Bone marrow smear. Brightfield, 40× oil-immersion objective. May-Grünwald-Giemsa/Pappenheim stain.
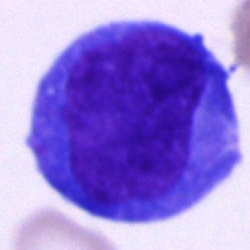Specimen: bone marrow smear.
Cell: blast cell.